Bone marrow smear.
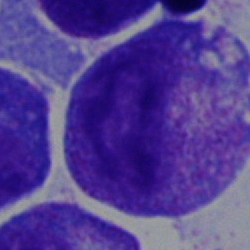
Specimen: bone marrow smear.
Classification: promyelocyte.